Bone marrow smear
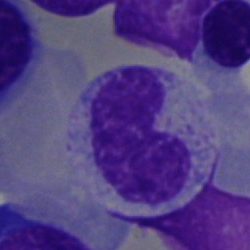

Cell at the center identified as a metamyelocyte.